250×250 px. Bone marrow aspirate smear
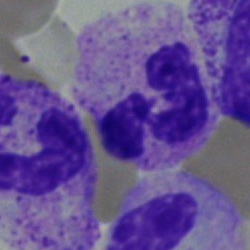
{"cell_type": "segmented neutrophil"}